Bone marrow smear. MGG-stained. 250 by 250 pixels.
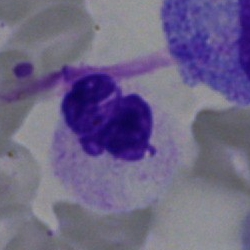 Morphology → segmented neutrophil.